Brightfield, 40× oil-immersion objective; bone marrow smear:
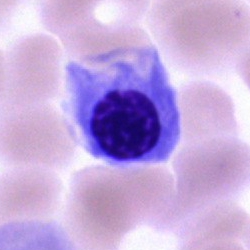
Morphology — nucleated red blood cell.